Bone marrow aspirate smear:
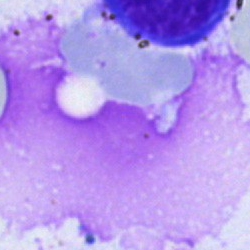
Specimen: bone marrow aspirate smear.
Classification: artifact.